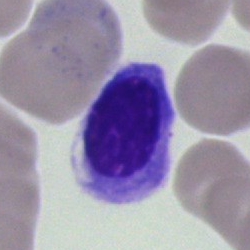
Showing an erythroblast.